Bone marrow smear: 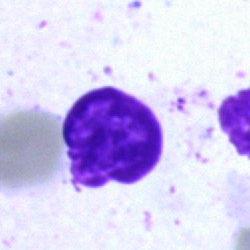

Morphological class — artifact.